Bone marrow aspirate smear — 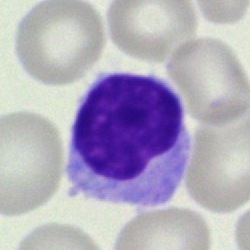

Cell type: lymphocyte.